250×250 px; bone marrow smear: 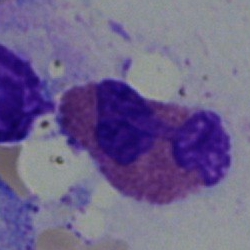

Showing an eosinophilic granulocyte.